May-Grünwald-Giemsa stain; bone marrow smear: 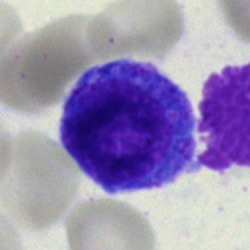

Specimen: bone marrow aspirate smear.
Morphological class: promyelocyte.